Bone marrow aspirate smear · cropped around one cell:
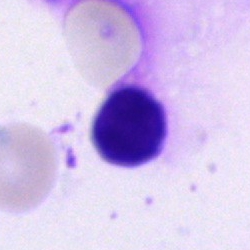

Q: What cell is this?
A: Lymphocyte.